Bone marrow aspirate smear; 40× oil immersion: 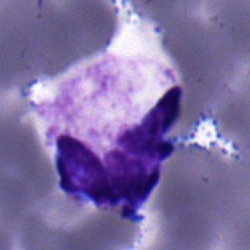

A neutrophil (segmented).